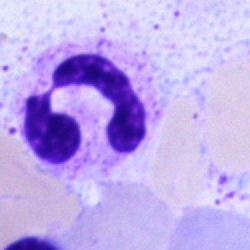

Specimen: bone marrow aspirate smear.
Cell type: lymphocyte.